Bone marrow smear; image size 250×250.
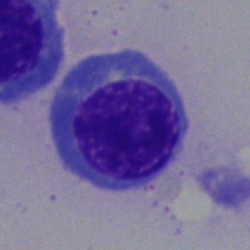

Morphological class — normoblast.